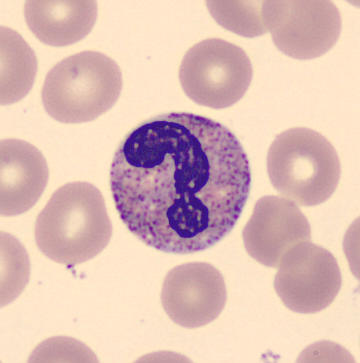The morphological class is polymorphonuclear neutrophil.

Image: Peripheral blood film.